Image size 250×250 · bone marrow aspirate smear — 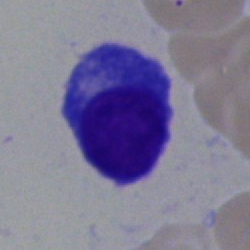 {"cell_type": "plasma cell"}